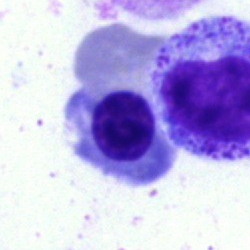 Q: What cell is this?
A: A nucleated red cell.